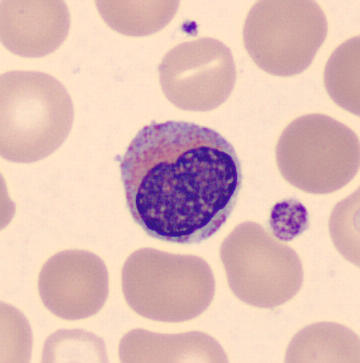
Peripheral blood film, cell at the center — eosinophilic granulocyte.